Bone marrow aspirate smear: 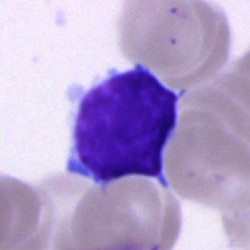 Specimen: bone marrow aspirate smear.
Cell type: lymphocyte.
Lineage: lymphoid.